Field centered on one cell · bone marrow aspirate smear · image size 250×250:
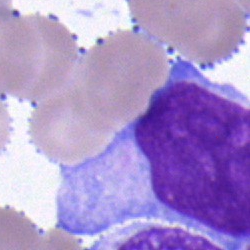 Classification: blast.